Bone marrow smear. Pappenheim-stained: 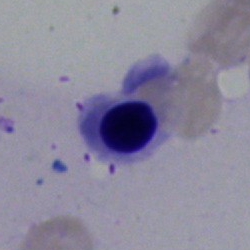

Q: What type of cell is this?
A: This is a normoblast.